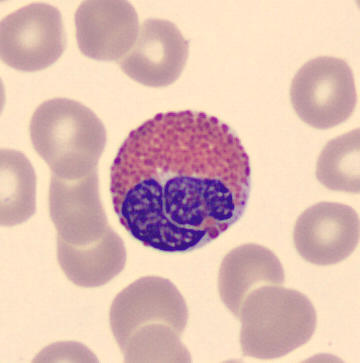 Q: Which cell type is shown here?
A: It is an eosinophil.

Peripheral blood smear.